Peripheral blood film. M8 digital microscope (Precipoint), 100× oil immersion. Romanowsky-type stain — 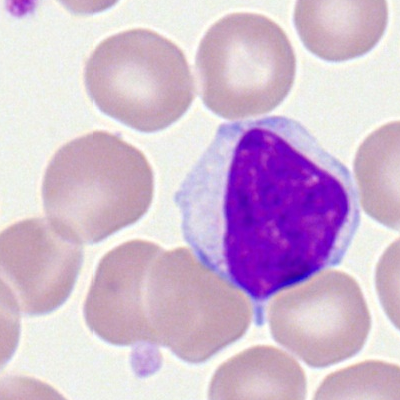
Q: What is shown here?
A: It is a typical lymphocyte.